Bone marrow smear.
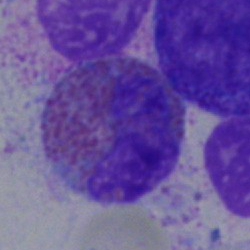Cell — eosinophil.